Bone marrow smear
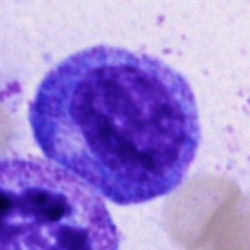
Q: What type of cell is this?
A: Promyelocyte.